Field centered on one cell. Bone marrow smear.
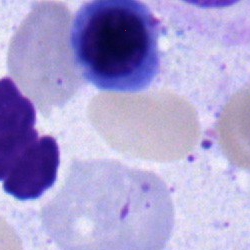 Cell = erythroblast.